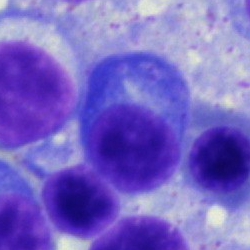
Specimen: bone marrow smear.
Cell type: plasmacyte.